Bone marrow aspirate smear:
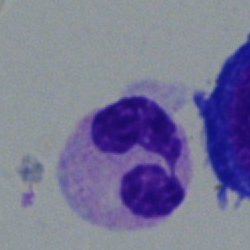Showing a polymorphonuclear neutrophil.